250×250 px. Bone marrow aspirate smear. May-Grünwald-Giemsa/Pappenheim stain: 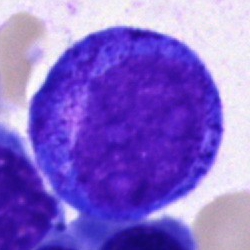 Cell = promyelocyte.